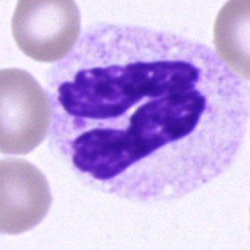Bone marrow aspirate smear, cell at the center — polymorphonuclear neutrophil.